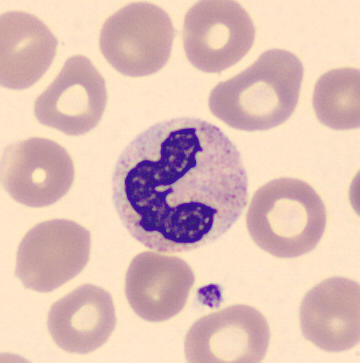
Preparation: 360×363 · peripheral blood film. Cell = neutrophil (segmented).